Image size 250×250; bone marrow smear:
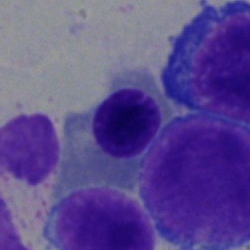 A nucleated red cell.